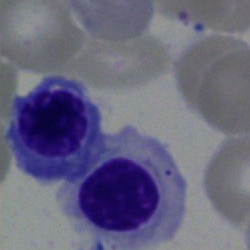

The morphological class is nucleated red cell.